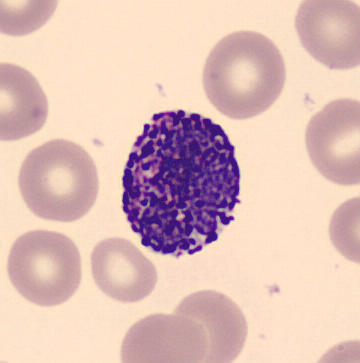
{"cell_type": "basophilic granulocyte"} Preparation: Peripheral blood smear; single-cell crop.